Bone marrow smear · Pappenheim-stained.
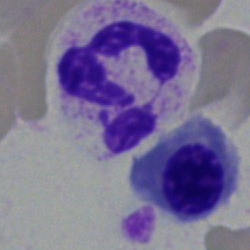Neutrophil (segmented).